Bone marrow aspirate smear.
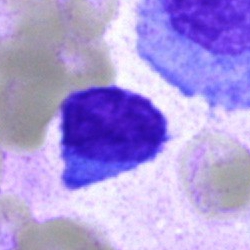 The classification is lymphocyte.